Bone marrow aspirate smear: 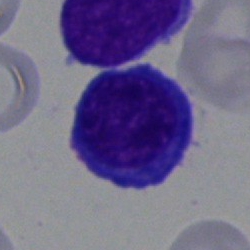This is a nucleated red blood cell.